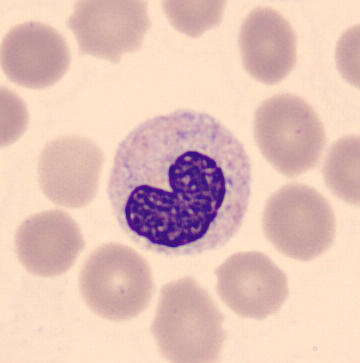

Identified as a neutrophil (band).
Peripheral blood smear.